Bone marrow aspirate smear. May-Grünwald-Giemsa/Pappenheim stain. Cropped around one cell: 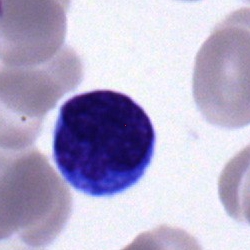
The cell shown is a lymphocyte.